May-Grünwald-Giemsa stain · bone marrow smear.
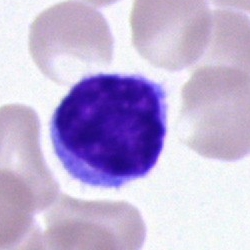Specimen: bone marrow smear.
Morphological class: lymphocyte.
Lineage: lymphoid.